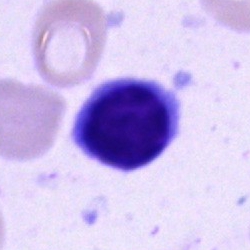
Cell type: lymphocyte.